Cell of interest centered in the field; Pappenheim-stained; bone marrow aspirate smear — 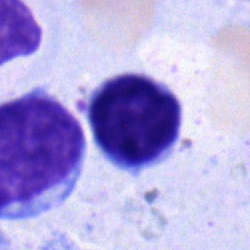
Cell at the center identified as a lymphocyte.